Pappenheim-stained · bone marrow smear · brightfield, 40× oil-immersion objective
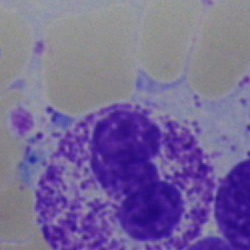
Stab cell.